Cell of interest centered in the field · bone marrow aspirate smear
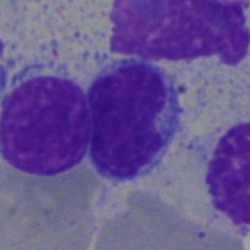
The cell shown is a lymphocyte.